Bone marrow aspirate smear:
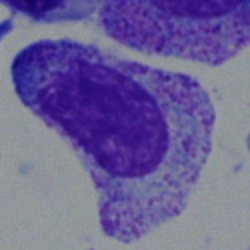
The cell is myelocyte.